Bone marrow aspirate smear · cropped around one cell
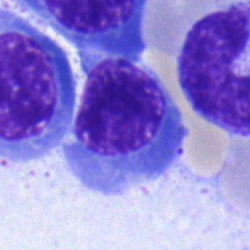{"cell_type": "nucleated red cell", "lineage": "erythroid"}